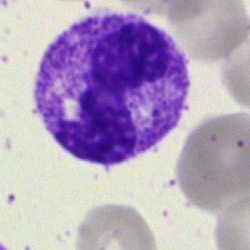
This is a neutrophil (segmented).